Bone marrow aspirate smear — 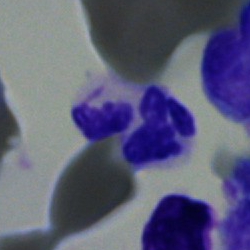
The cell shown is a segmented neutrophil.